Cell of interest centered in the field · 250×250 · bone marrow smear: 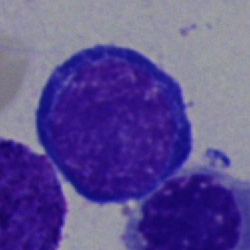Q: Identify the cell.
A: It is a nucleated red cell.